Bone marrow smear
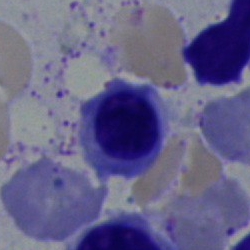Morphology consistent with a normoblast.